250×250. Bone marrow aspirate smear. Brightfield microscopy, 40× oil immersion — 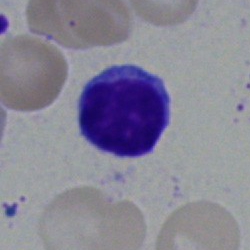

Impression — lymphocyte.